Bone marrow smear · MGG-stained:
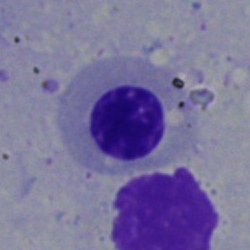{"cell_type": "nucleated red blood cell"}